Cell of interest centered in the field · bone marrow aspirate smear: 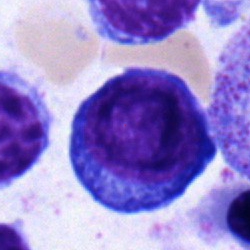 The classification is pronormoblast.